Romanowsky-stained. Peripheral blood smear:
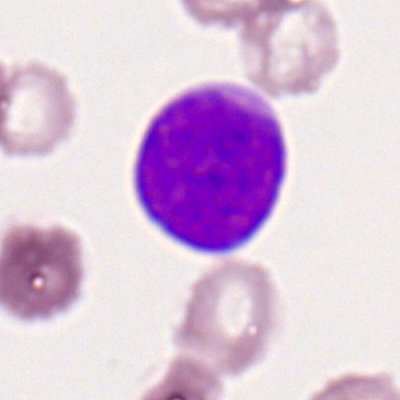

Classification = myeloblast.